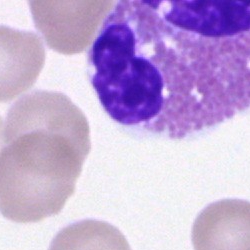

Q: What is shown here?
A: It is an eosinophil.